Bone marrow smear: 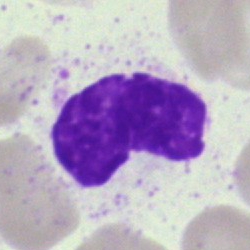 Morphology — artefact.